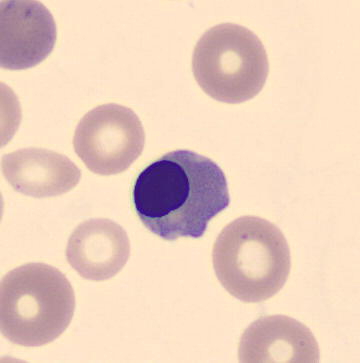
Acquisition: Peripheral blood film.

Showing a normoblast.